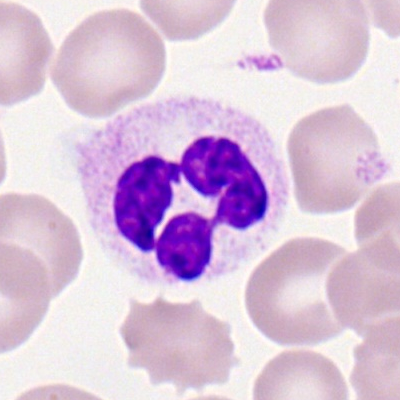
This is a polymorphonuclear neutrophil.